Pappenheim-stained. Bone marrow aspirate smear. Field centered on one cell
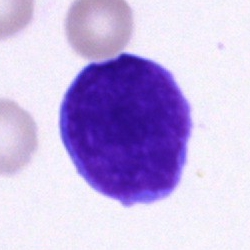
The cell is unidentifiable cell.